Bone marrow aspirate smear. 40× oil immersion.
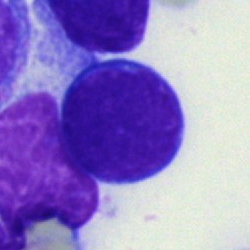Impression → blast cell.